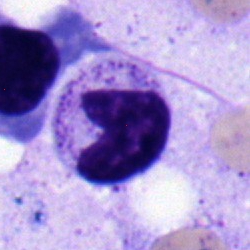 Classification = metamyelocyte.